Cropped around one cell; bone marrow aspirate smear; 250×250.
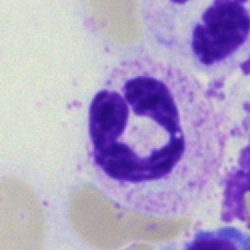
Q: What cell is this?
A: Segmented neutrophil.